Bone marrow smear.
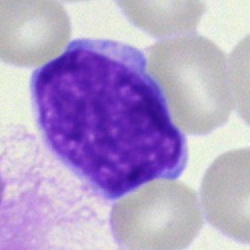
Showing a blast cell.